Bone marrow aspirate smear: 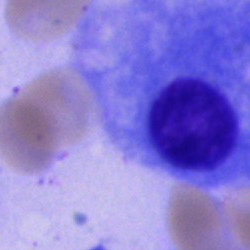 Cell at the center identified as a plasmacyte.